Bone marrow smear — 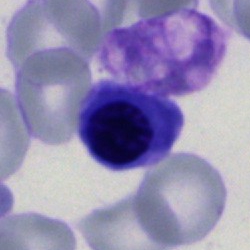

A nucleated red cell.